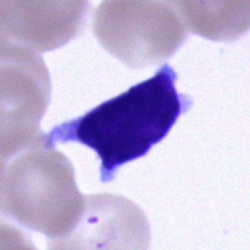Bone marrow smear showing a lymphocyte.